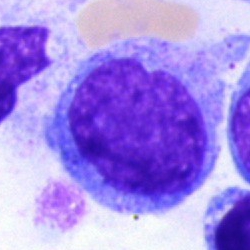 Classification = blast cell.